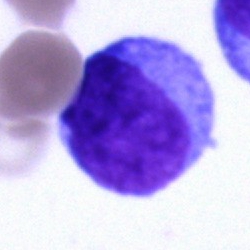
Q: What is the morphological classification of this cell?
A: Blast cell.